250 by 250 pixels. Bone marrow aspirate smear.
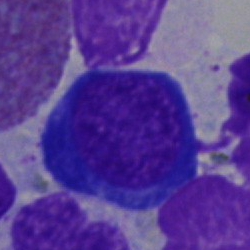Morphology — normoblast.